Cropped around one cell. Bone marrow aspirate smear. 250 by 250 pixels:
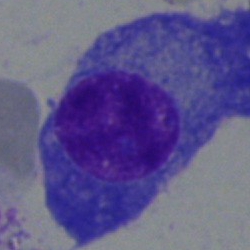 {"cell_type": "plasma cell", "lineage": "lymphoid"}